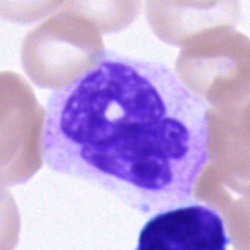The cell is polymorphonuclear neutrophil.